Bone marrow aspirate smear; image size 250×250 — 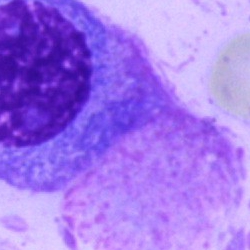
A plasmacyte.